Peripheral blood film.
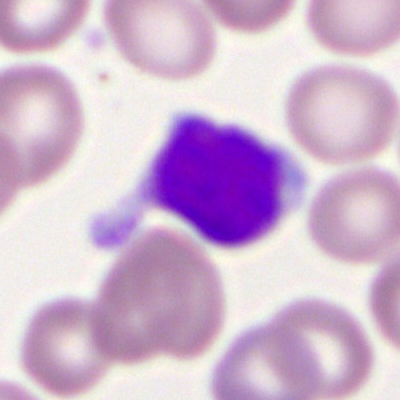 Cell type = typical lymphocyte.